250×250 · bone marrow smear — 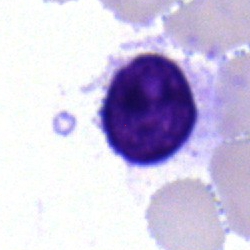Morphology — lymphocyte.